Bone marrow smear · single-cell crop: 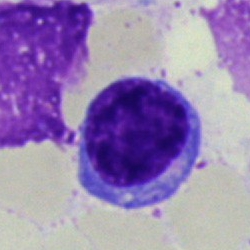Q: Identify the cell.
A: Lymphocyte.